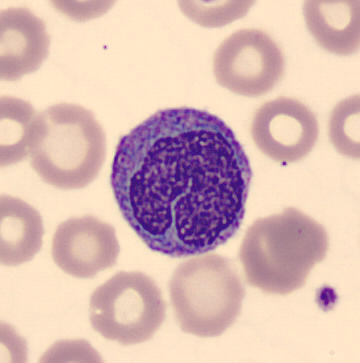

Specimen: peripheral blood film.
Morphological class: monocyte.